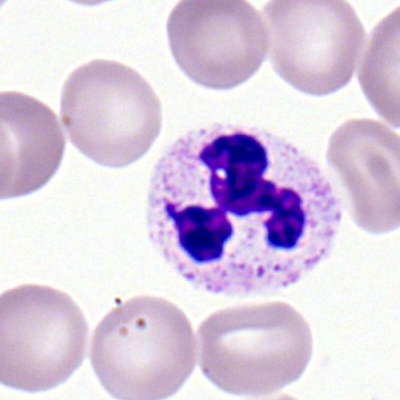 Impression — polymorphonuclear neutrophil.